Single-cell crop · bone marrow aspirate smear
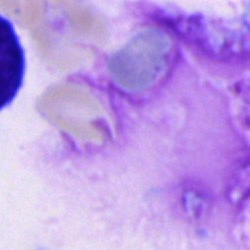
Cell at the center identified as an artifact.